Bone marrow smear.
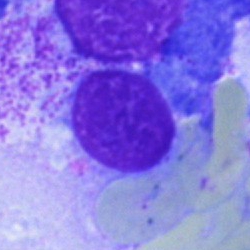Q: What is shown here?
A: Artifact.